Bone marrow smear:
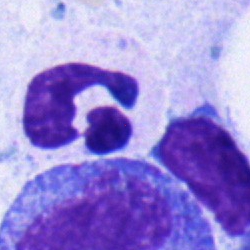 Morphology — polymorphonuclear neutrophil.